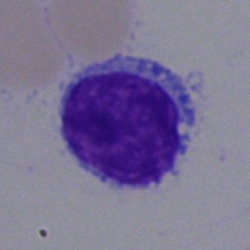

Single-cell crop from a bone marrow smear: lymphocyte.